Bone marrow smear. May-Grünwald-Giemsa stain:
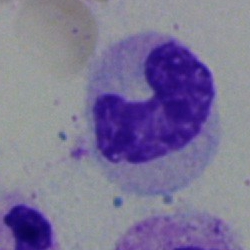Q: What type of cell is this?
A: It is a band-form neutrophil.